Cropped around one cell · bone marrow smear: 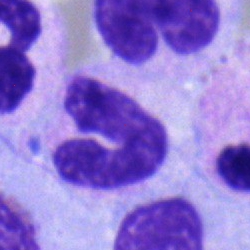 The morphological class is stab cell.